Bone marrow aspirate smear.
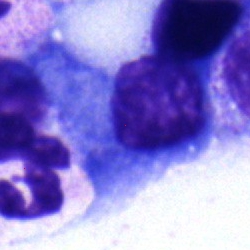Specimen: bone marrow smear.
Cell type: plasma cell.
Lineage: lymphoid.